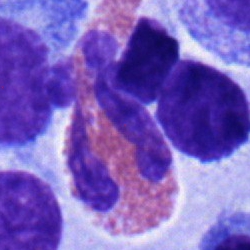

Morphological class = eosinophilic granulocyte.